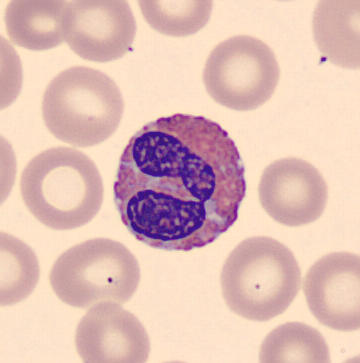
Q: What type of cell is this?
A: Eosinophil.